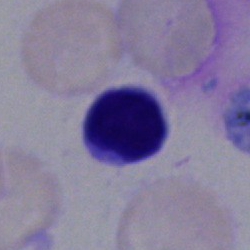 Bone marrow smear showing a lymphocyte.